Peripheral blood smear:
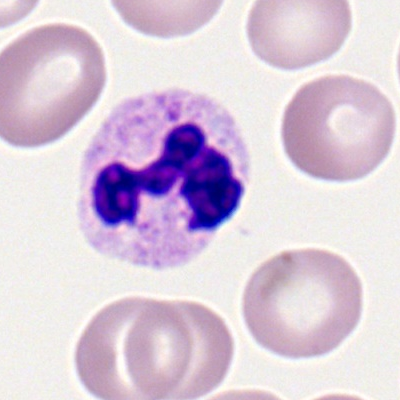

Cell at the center identified as a polymorphonuclear neutrophil.